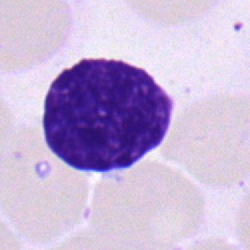 The cell shown is a lymphocyte.